Peripheral blood smear. Single-cell crop. Imaged on a CellaVision DM96 analyser.
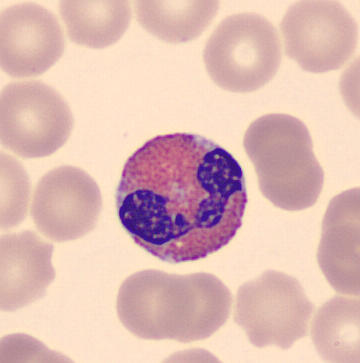 Specimen: peripheral blood smear.
Cell type: eosinophil.
Lineage: myeloid.